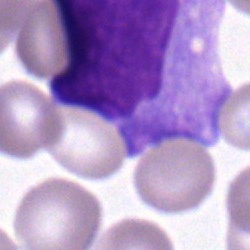Cell — monocyte.